Peripheral blood film
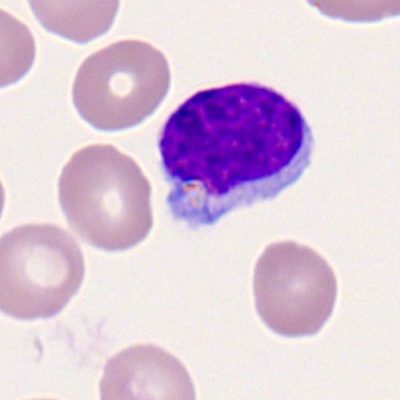
Cell at the center identified as a lymphocyte.